40× oil immersion. Bone marrow aspirate smear: 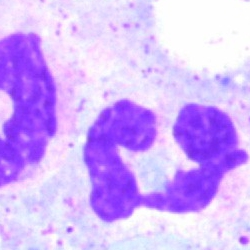

The cell shown is a neutrophil (segmented).